Bone marrow aspirate smear: 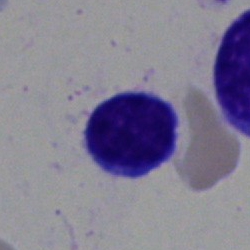 Morphological class: lymphocyte.